Bone marrow aspirate smear; MGG-stained — 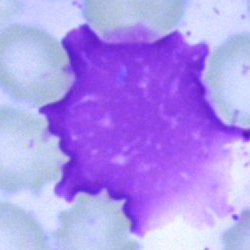
Artifact.